Bone marrow aspirate smear: 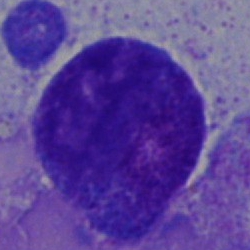Progranulocyte.